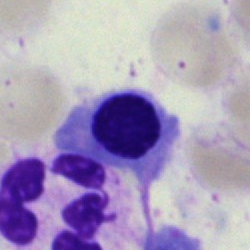
Cell type — nucleated red cell.